Bone marrow smear:
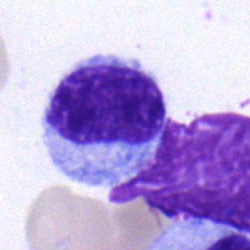Showing a metamyelocyte.